Bone marrow aspirate smear
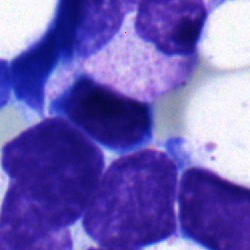 Band neutrophil.